Bone marrow aspirate smear: 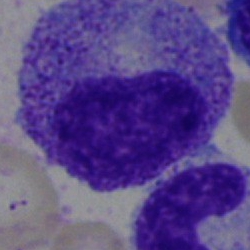Classification = progranulocyte.